Bone marrow smear:
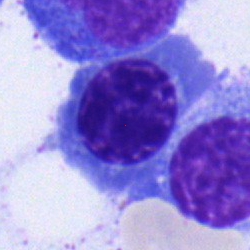
Impression → erythroblast.